Peripheral blood smear: 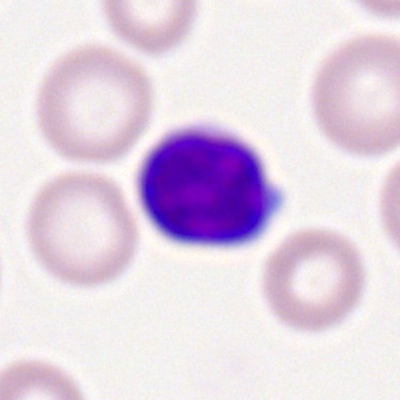

Impression — typical lymphocyte.